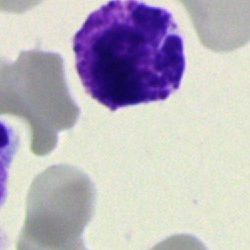
Cell type — basophil.